Peripheral blood film: 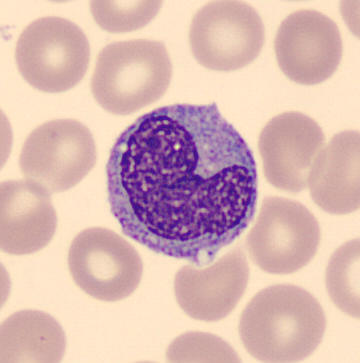 This is a monocyte.